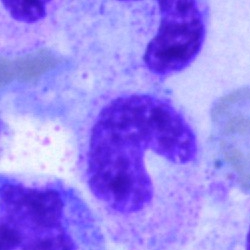Single-cell crop from a bone marrow smear: band-form neutrophil.